Bone marrow aspirate smear. 40× oil immersion: 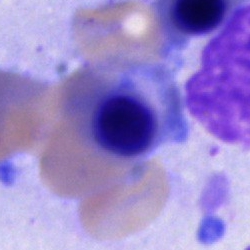Morphological class: normoblast.